40× objective, oil immersion · bone marrow aspirate smear · MGG-stained: 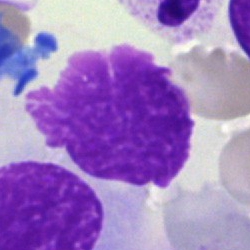Morphological class — artefact.